250×250 px; bone marrow smear
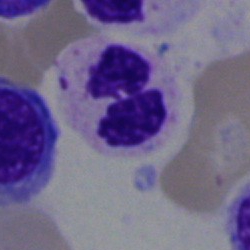
Morphological class — segmented neutrophil.